Bone marrow aspirate smear
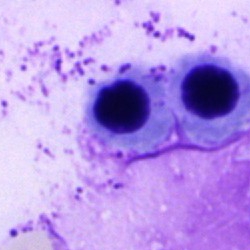 Q: What is the morphological classification of this cell?
A: A nucleated red cell.